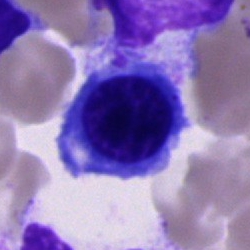 Cell: erythroblast.